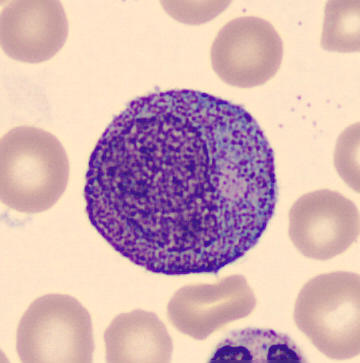Morphological class = progranulocyte.

Peripheral blood smear.